Bone marrow smear: 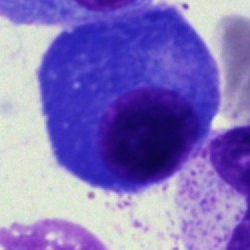

Cell: plasmacyte.